Bone marrow smear: 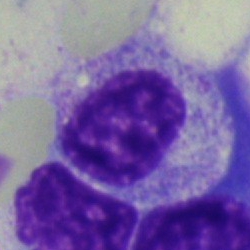Morphological class — myelocyte.